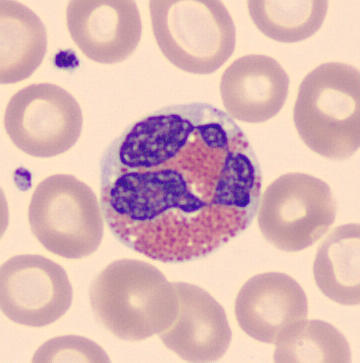Morphology consistent with an eosinophil.

Peripheral blood film · imaged on a CellaVision DM96 analyser.